40× objective, oil immersion. Bone marrow aspirate smear
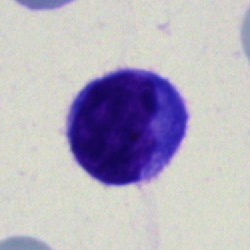
Classification — lymphocyte.